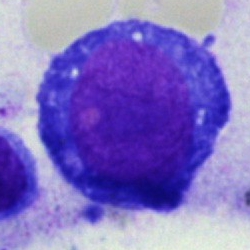Cell at the center identified as a pronormoblast.